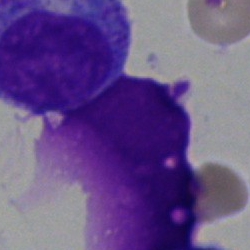
Cell = artefact.